May-Grünwald-Giemsa/Pappenheim stain; bone marrow smear:
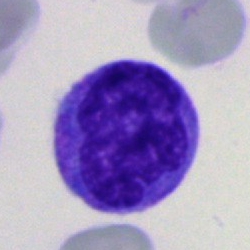Morphology — monocyte.